40× oil immersion · bone marrow aspirate smear
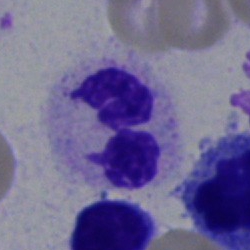
Polymorphonuclear neutrophil.